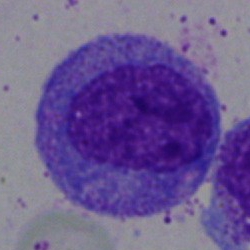
Promyelocyte.